Bone marrow aspirate smear; 250×250 px — 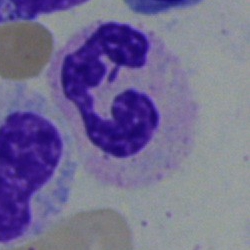

Cell — segmented neutrophil.